Single-cell crop. Bone marrow aspirate smear — 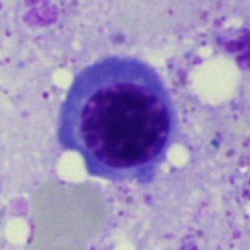A normoblast.